Bone marrow smear; 250 by 250 pixels:
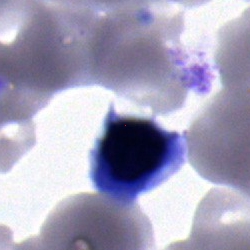 Q: What is shown here?
A: This is a normoblast.